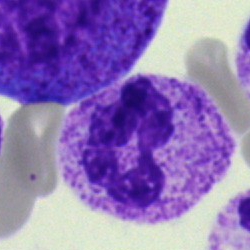 Q: Identify the cell.
A: Segmented neutrophil.